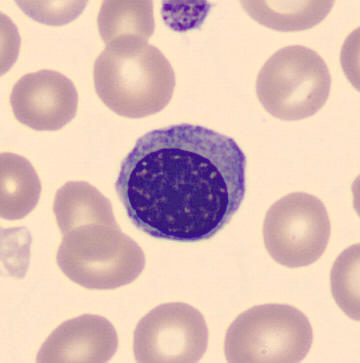 Peripheral blood smear. Impression — normoblast.